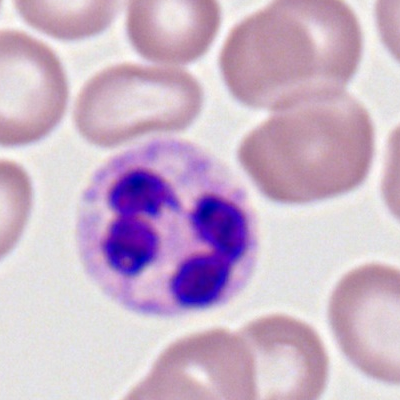

This is a neutrophil (segmented).